Single-cell crop · bone marrow smear.
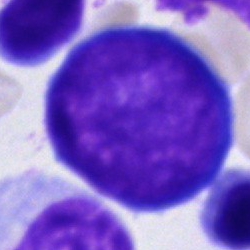 {"cell_type": "pronormoblast", "lineage": "erythroid"}